Peripheral blood film: 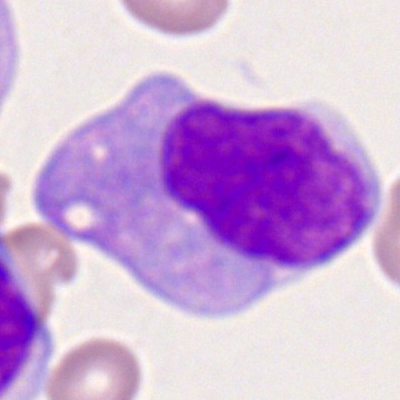
Morphology — monocyte.